Bone marrow smear; cell of interest centered in the field.
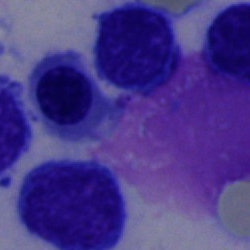
The cell shown is an erythroblast.